Bone marrow smear
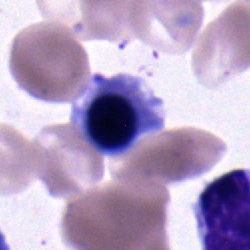

Showing an erythroblast.